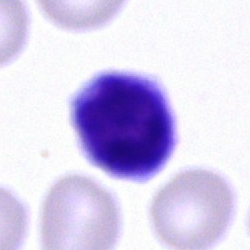

Morphological class: lymphocyte.